Bone marrow smear:
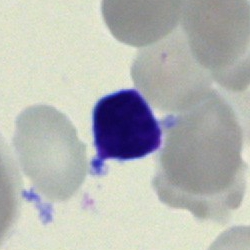

Morphology — lymphocyte.